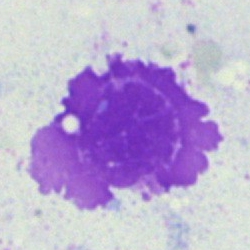 Bone marrow aspirate smear, cell at the center — artefact.